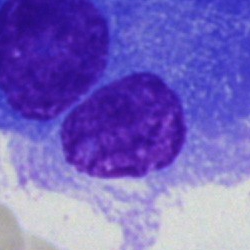
Specimen: bone marrow aspirate smear.
Cell type: plasma cell.
Lineage: lymphoid.